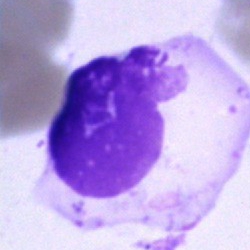 Morphology — artifact.